Bone marrow aspirate smear — 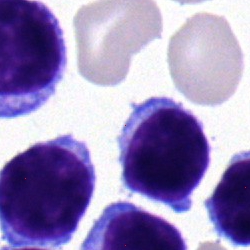
Classification: lymphocyte.